Cropped around one cell. Romanowsky-stained. Peripheral blood film — 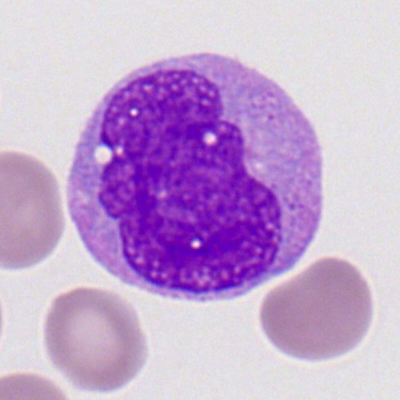 Morphological class — monocyte.